M8 digital microscope (Precipoint), 100× oil immersion; peripheral blood smear:
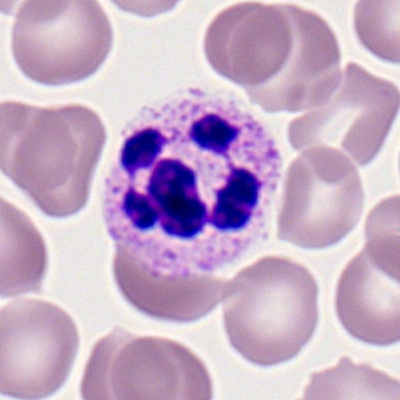

Specimen: peripheral blood smear.
Classification: polymorphonuclear neutrophil.
Lineage: myeloid.